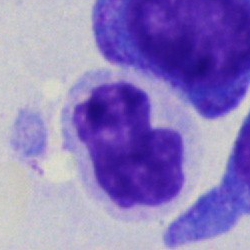

The morphological class is stab cell.